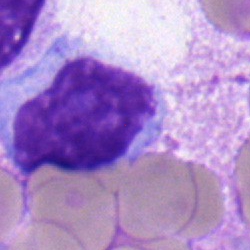

The cell shown is a lymphocyte.